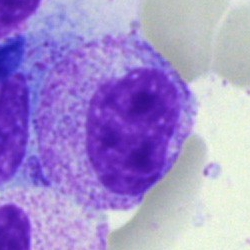Cell type: myelocyte.